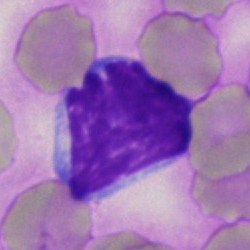Lymphocyte.